Bone marrow aspirate smear · single-cell crop:
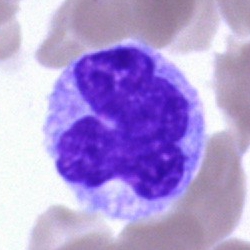

Specimen: bone marrow smear.
Classification: monocyte.